400×400 px · peripheral blood film · cell of interest centered in the field:
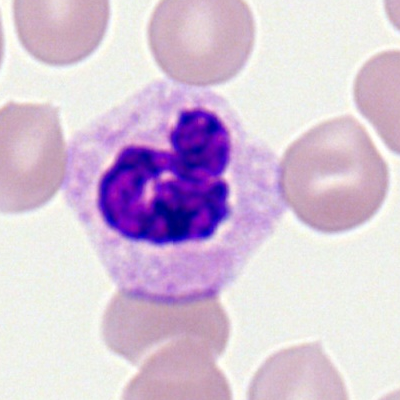Specimen: peripheral blood film.
Classification: neutrophil (segmented).